Bone marrow aspirate smear.
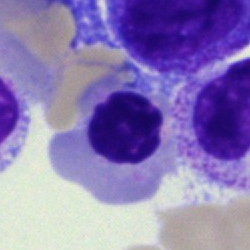
Morphology consistent with a normoblast.